Bone marrow aspirate smear. 250×250 px.
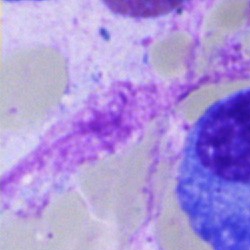
The cell shown is an artefact.